Bone marrow smear. May-Grünwald-Giemsa stain: 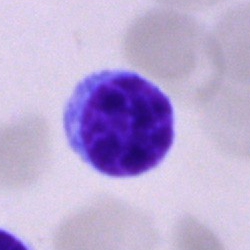 The cell shown is a lymphocyte.